Bone marrow aspirate smear: 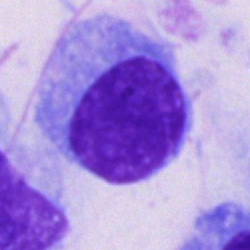

A plasmacyte.